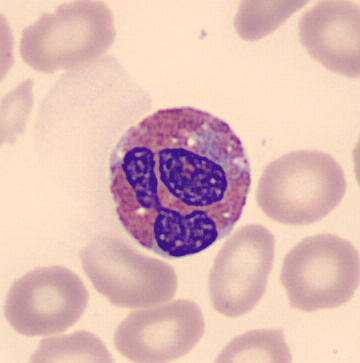Cell of interest centered in the field; May Grünwald-Giemsa stain.
Specimen: peripheral blood film.
Cell type: eosinophilic granulocyte.
Lineage: myeloid.